Bone marrow smear
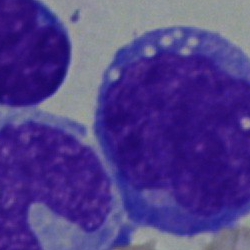

Morphology → blast cell.